Bone marrow smear.
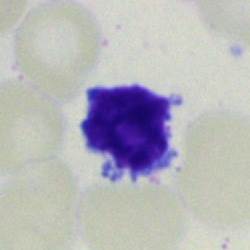Classification: lymphocyte.